Bone marrow aspirate smear
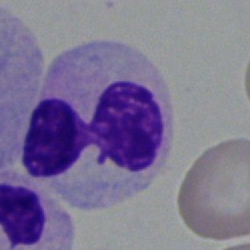The cell shown is a segmented neutrophil.